Bone marrow aspirate smear: 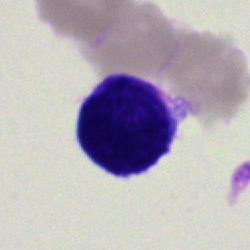Impression → artefact.